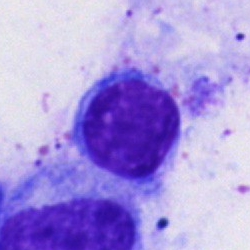

A lymphocyte.